Bone marrow smear.
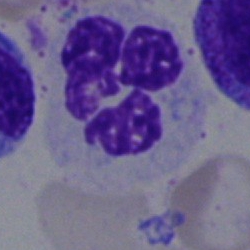 Morphology → polymorphonuclear neutrophil.